40× objective, oil immersion · bone marrow aspirate smear · cropped around one cell
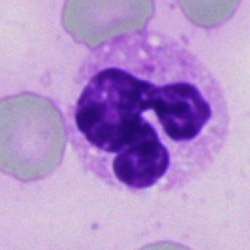
Specimen: bone marrow smear.
Classification: neutrophil (segmented).
Lineage: myeloid.